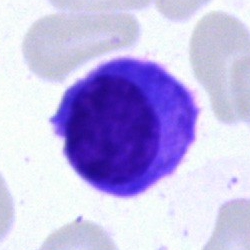 Showing a plasma cell.